Bone marrow smear.
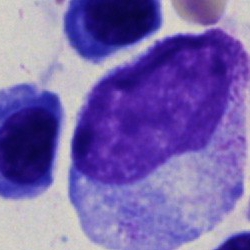 Specimen: bone marrow smear.
Cell: promyelocyte.